Bone marrow smear; May-Grünwald-Giemsa stain — 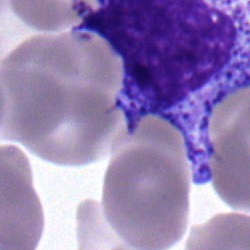
Specimen: bone marrow aspirate smear.
Cell type: promyelocyte.